Bone marrow aspirate smear; field centered on one cell
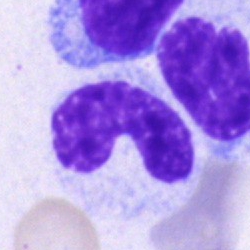A stab cell.